Bone marrow smear:
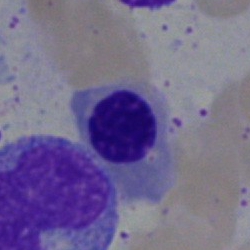
Q: What is the morphological classification of this cell?
A: This is an erythroblast.